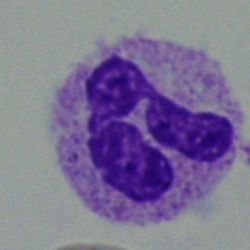
The cell is polymorphonuclear neutrophil.